Bone marrow smear.
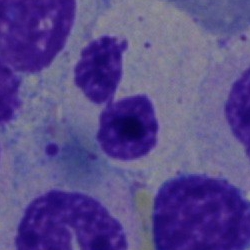Q: What is shown here?
A: Polymorphonuclear neutrophil.